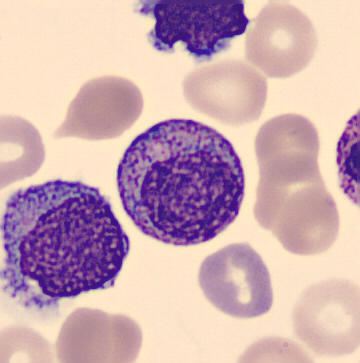

Cell = myelocyte. Image: Peripheral blood smear.